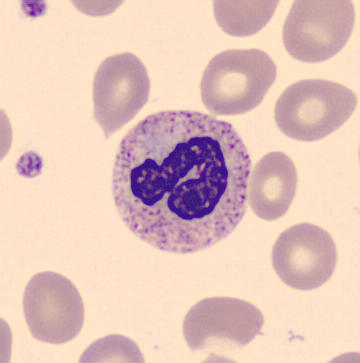
Image: Peripheral blood film · image size 360×363 · MGG-stained.
Showing a neutrophil (band).